Bone marrow aspirate smear — 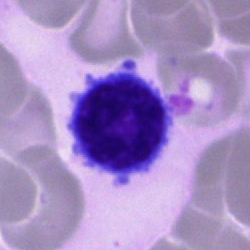 Showing a lymphocyte.